Bone marrow aspirate smear:
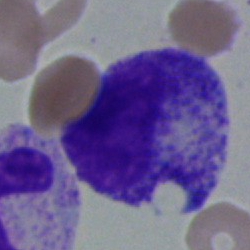 Impression — myelocyte.